Cell of interest centered in the field · peripheral blood film
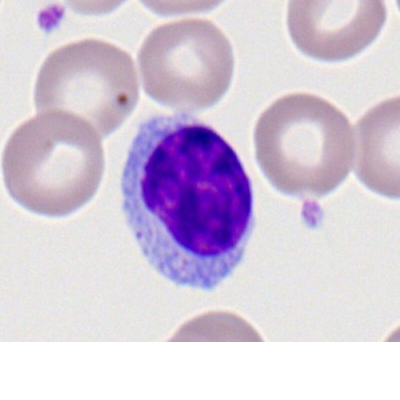
Morphological class = lymphocyte.